Bone marrow aspirate smear
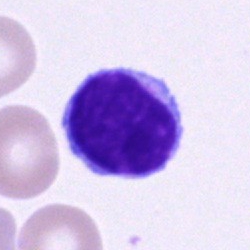
Cell type — lymphocyte.